Peripheral blood smear · Romanowsky-stained:
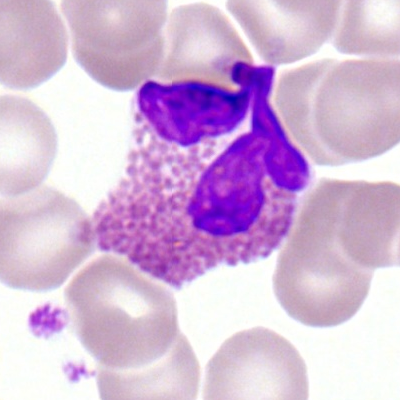Q: What is shown here?
A: It is an eosinophilic granulocyte.